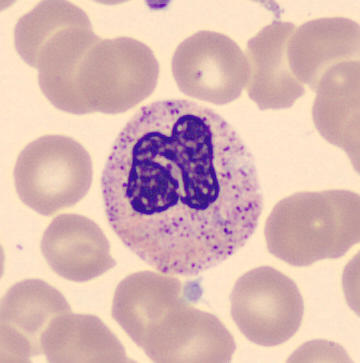
Cell type — neutrophil (segmented).
Peripheral blood film.